Peripheral blood smear: 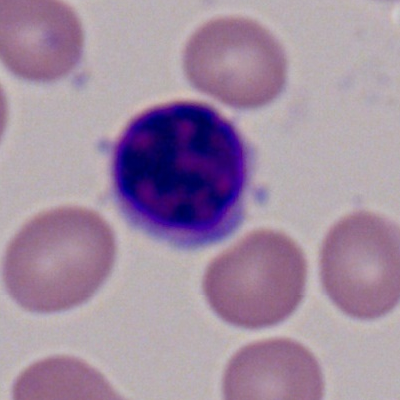

Cell at the center identified as a lymphocyte.